Bone marrow smear. Field centered on one cell: 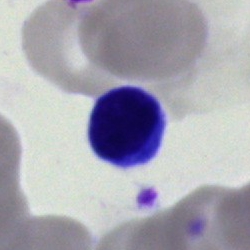

Morphology consistent with an unidentifiable cell.